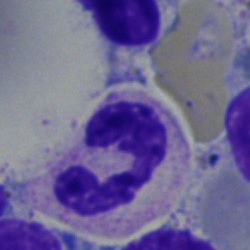 Q: What type of cell is this?
A: This is a neutrophil (segmented).